Bone marrow aspirate smear. May-Grünwald-Giemsa stain
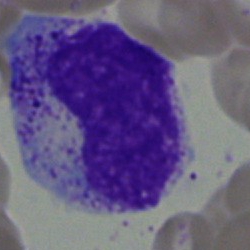Q: Which cell type is shown here?
A: It is a metamyelocyte.